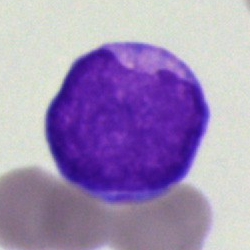

Q: What is shown here?
A: This is a blast cell.